Bone marrow smear
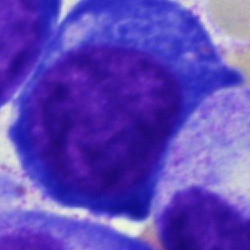
Impression — proerythroblast.